Bone marrow aspirate smear · brightfield microscopy, 40× oil immersion — 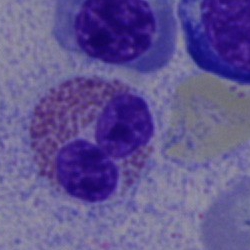Q: What is shown here?
A: Eosinophilic granulocyte.